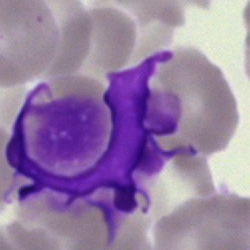 Q: What is shown here?
A: It is an artefact.